Bone marrow smear
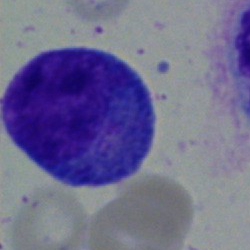

Q: Identify the cell.
A: A progranulocyte.